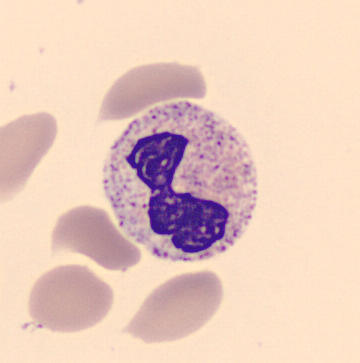 This is a segmented neutrophil.

Peripheral blood film.